May-Grünwald-Giemsa/Pappenheim stain · bone marrow smear:
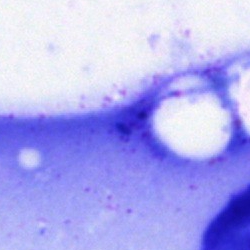
Artifact.